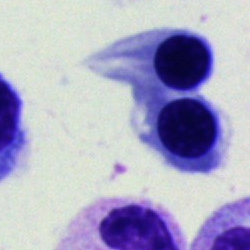A nucleated red cell.